Peripheral blood smear
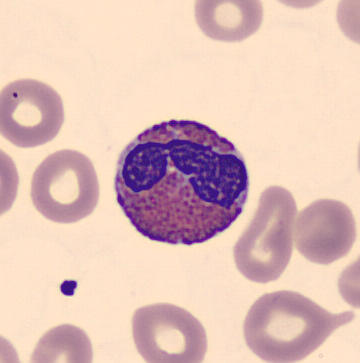
Q: What is the morphological classification of this cell?
A: This is an eosinophil.